Bone marrow aspirate smear · cropped around one cell
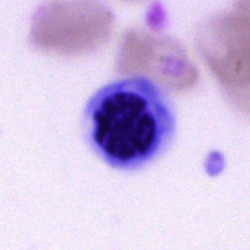

Showing a nucleated red cell.